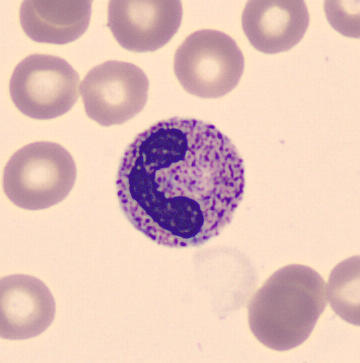Acquisition: Peripheral blood film.
Q: What type of cell is this?
A: Neutrophil (band).